MGG-stained. Bone marrow smear — 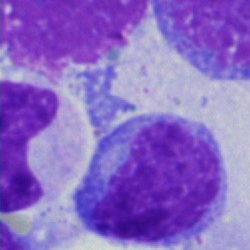

Morphology consistent with a monocyte.